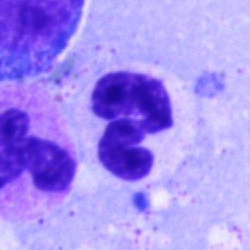 A neutrophil (segmented) on a bone marrow smear.